Bone marrow aspirate smear
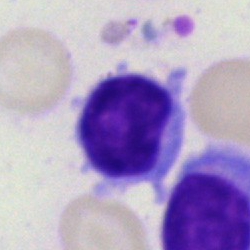 Cell at the center identified as a lymphocyte.